Bone marrow smear · 250 by 250 pixels · 40× oil immersion: 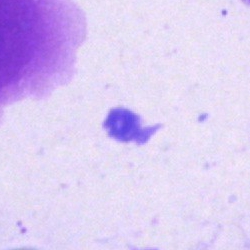 Showing an artifact.